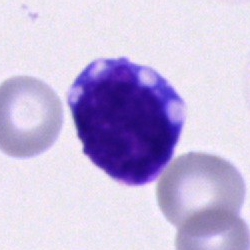
{"cell_type": "blast cell"}